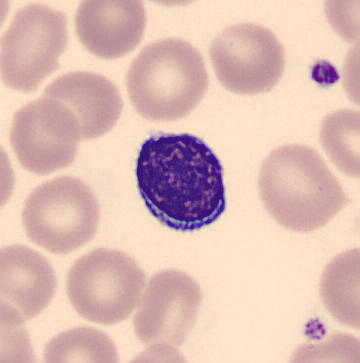

Morphology — lymphocyte.